Bone marrow smear. Cropped around one cell
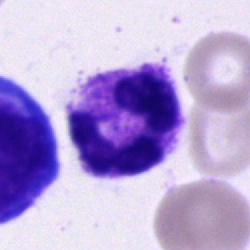The cell type is neutrophil (segmented).